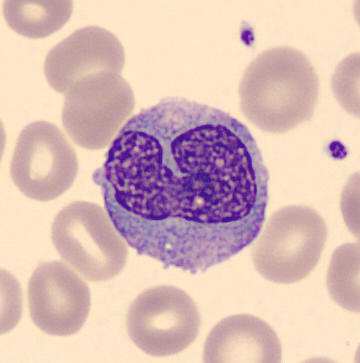Q: What is the morphological classification of this cell?
A: This is a monocyte.
Image: Peripheral blood smear · field centered on one cell.